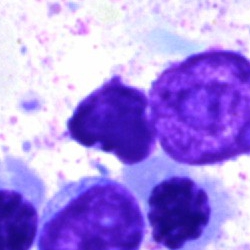Q: What is shown here?
A: An artifact.